Bone marrow smear.
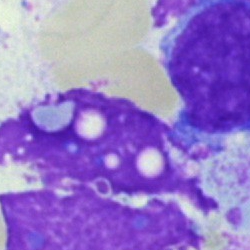
Q: What is shown here?
A: This is an artefact.